Bone marrow smear — 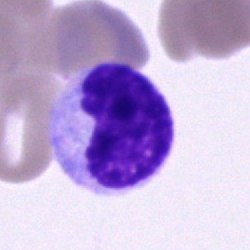 Unidentifiable cell.